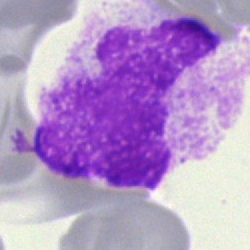 Q: What is shown here?
A: Gumprecht shadow.